Bone marrow smear: 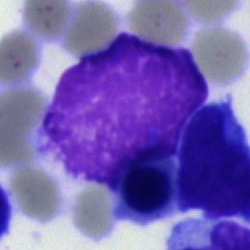 An artefact.